Bone marrow smear.
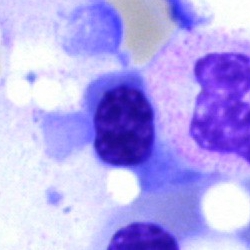 Cell at the center identified as an artefact.